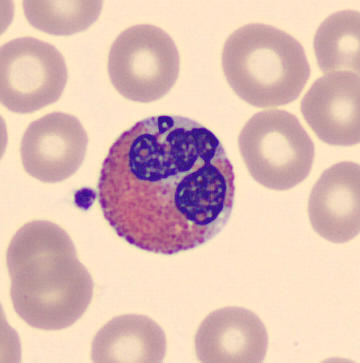 Specimen: peripheral blood smear.
Morphological class: eosinophilic granulocyte.